Bone marrow aspirate smear:
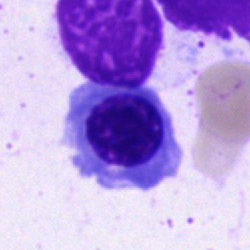 Morphological class: nucleated red cell.